Bone marrow smear:
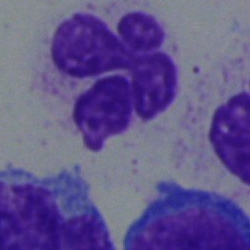 Morphology → polymorphonuclear neutrophil.